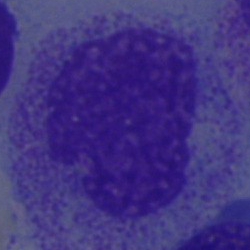Q: What cell is this?
A: Myelocyte.